Cell of interest centered in the field · bone marrow aspirate smear — 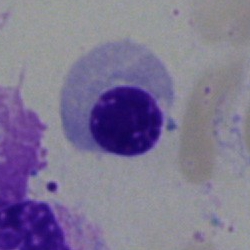

The cell is nucleated red cell.